Brightfield microscopy, 40× oil immersion. Bone marrow smear: 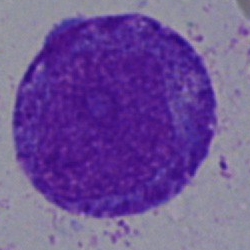Q: What is shown here?
A: This is a promyelocyte.